Bone marrow aspirate smear: 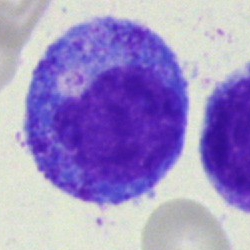
Classification: progranulocyte.